Bone marrow aspirate smear: 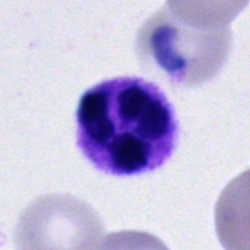
Cell type — segmented neutrophil.